Bone marrow aspirate smear · MGG-stained.
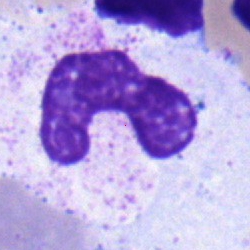 Morphology → band neutrophil.